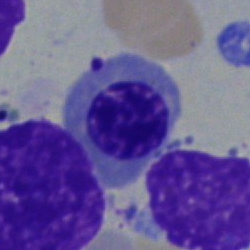 Specimen: bone marrow smear.
Cell: normoblast.